Bone marrow aspirate smear. Image size 250×250:
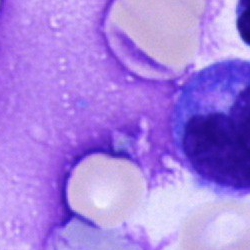 Q: What is shown here?
A: Artefact.